Bone marrow aspirate smear; cropped around one cell: 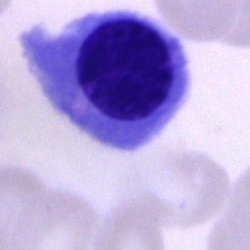
Q: What type of cell is this?
A: Nucleated red blood cell.